Bone marrow aspirate smear; 40× oil immersion.
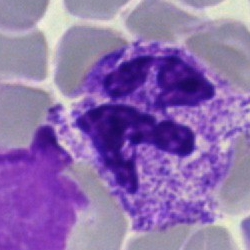 {"cell_type": "segmented neutrophil"}